Bone marrow smear; single-cell crop.
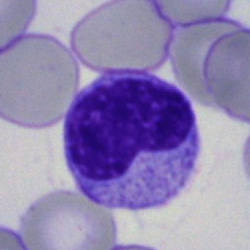A metamyelocyte.